Bone marrow smear: 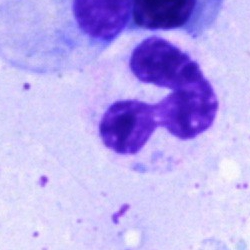Cell — segmented neutrophil.